Bone marrow aspirate smear
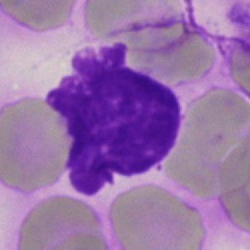
Cell type = artifact.